Bone marrow smear · brightfield, 40× oil-immersion objective · cell of interest centered in the field: 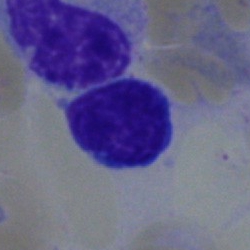Q: What cell is this?
A: This is a lymphocyte.